Bone marrow aspirate smear:
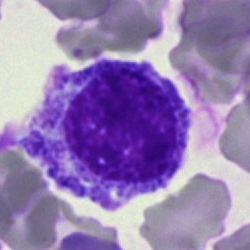 Q: What cell is this?
A: Myelocyte.